Brightfield, 40× oil-immersion objective; bone marrow aspirate smear; cropped around one cell: 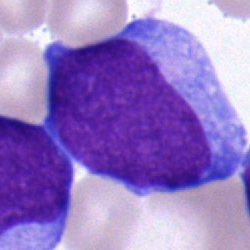

Showing a blast.